Brightfield microscopy, 40× oil immersion · bone marrow aspirate smear
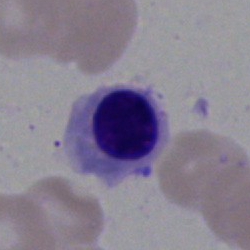 Cell type = erythroblast.